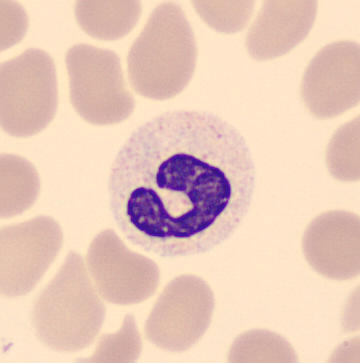

Acquisition: Peripheral blood film. Identified as a stab cell.